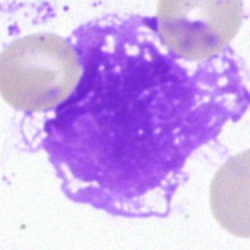
The cell is artifact.